Bone marrow smear.
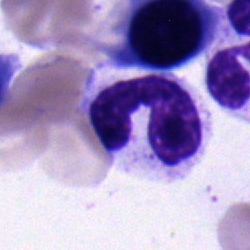 Q: Which cell type is shown here?
A: It is a band-form neutrophil.